Bone marrow smear · cell of interest centered in the field: 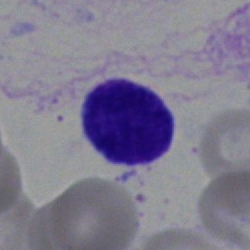 Cell type = lymphocyte.